Bone marrow aspirate smear · 40× objective, oil immersion:
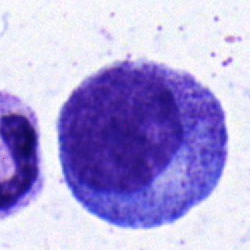Q: Which cell type is shown here?
A: Progranulocyte.